Bone marrow smear. Brightfield microscopy, 40× oil immersion:
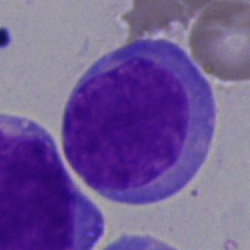Cell = blast.